May-Grünwald-Giemsa/Pappenheim stain. Bone marrow smear
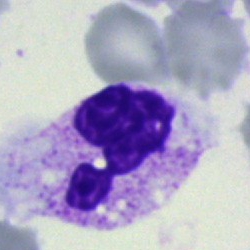 Classification = segmented neutrophil.